Bone marrow aspirate smear.
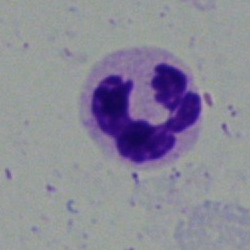
Cell — segmented neutrophil.